Image size 250×250 · bone marrow aspirate smear · Pappenheim-stained.
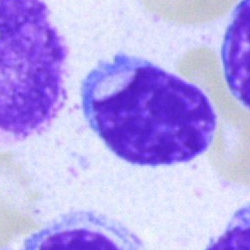

This is a lymphocyte.